Single-cell crop; 250×250 px; bone marrow smear
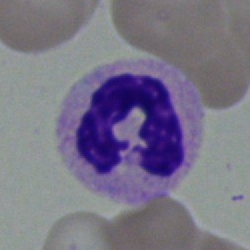Specimen: bone marrow smear.
Morphological class: neutrophil (segmented).